Bone marrow smear: 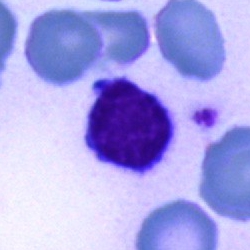
The cell is lymphocyte.